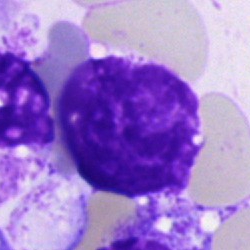

Cell type = artefact.